250×250 px. Bone marrow smear:
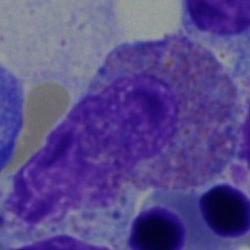

Morphological class: eosinophil.